Bone marrow aspirate smear — 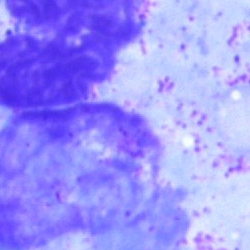

{"cell_type": "artifact"}